Bone marrow aspirate smear · cropped around one cell · 250 by 250 pixels
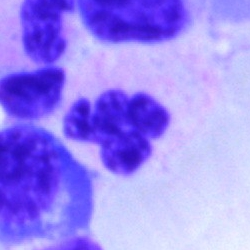
Classification = neutrophil (segmented).